Bone marrow aspirate smear: 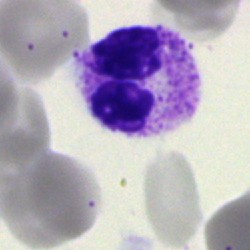
Specimen: bone marrow smear.
Cell type: neutrophil (segmented).